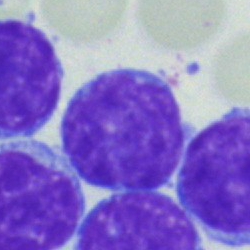

Classification = lymphocyte.